Bone marrow smear; MGG-stained:
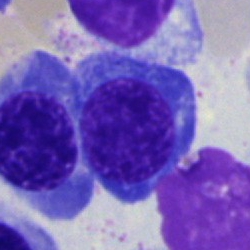

The cell shown is a normoblast.